Image size 250×250. Bone marrow smear.
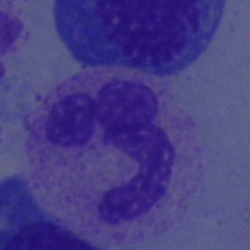

Neutrophil (segmented).